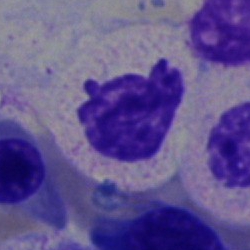 This is a segmented neutrophil.